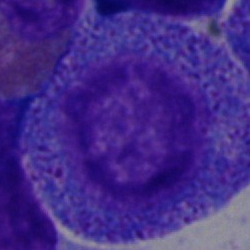Q: What is the morphological classification of this cell?
A: A promyelocyte.